MGG-stained; bone marrow aspirate smear:
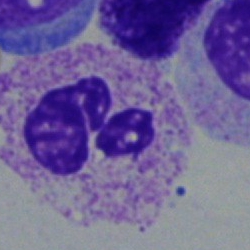 Q: What cell is this?
A: Polymorphonuclear neutrophil.